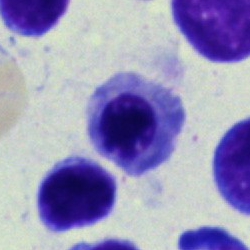 A normoblast.